Bone marrow smear: 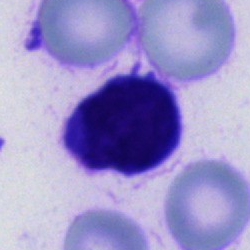
Impression → unidentifiable cell.